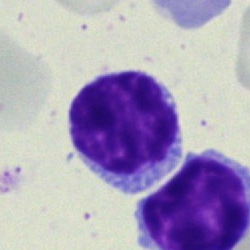 Q: Which cell type is shown here?
A: A lymphocyte.